Image size 250×250. Bone marrow aspirate smear — 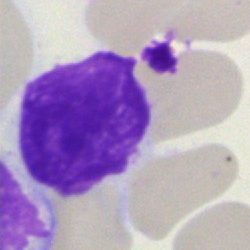Showing a lymphocyte.